Bone marrow aspirate smear — 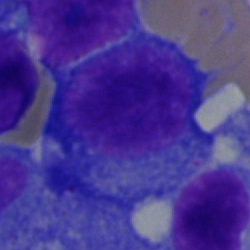Specimen: bone marrow smear.
Cell type: plasmacyte.
Lineage: lymphoid.